Bone marrow aspirate smear · cell of interest centered in the field — 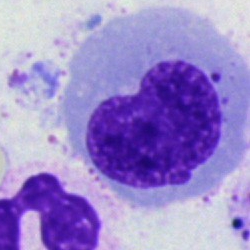
Nucleated red blood cell.